250×250. Bone marrow aspirate smear: 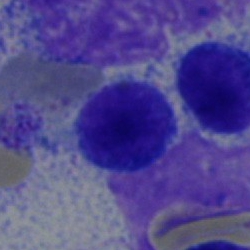

Q: What is shown here?
A: This is a lymphocyte.